Bone marrow smear · field centered on one cell · 250 by 250 pixels.
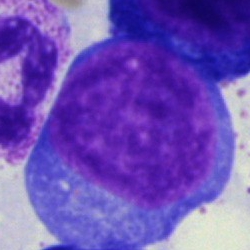 Q: Which cell type is shown here?
A: This is a blast.